Bone marrow aspirate smear
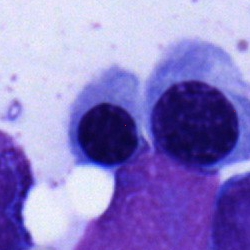 Cell = normoblast.